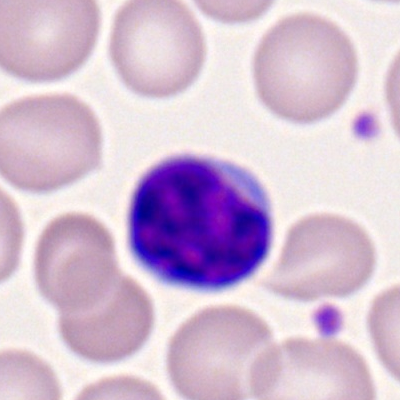

Cell at the center identified as a typical lymphocyte.